Brightfield microscopy, 40× oil immersion · bone marrow smear · single-cell crop:
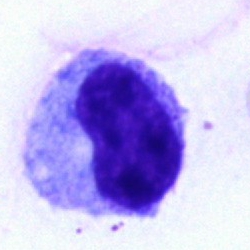

Morphological class = metamyelocyte.